MGG-stained. Peripheral blood smear. Cell of interest centered in the field: 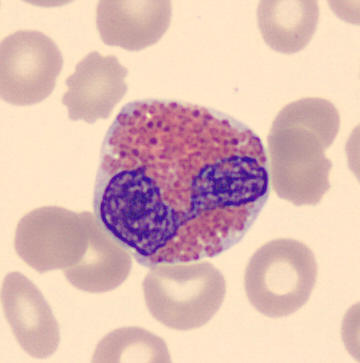 Morphology → eosinophilic granulocyte.